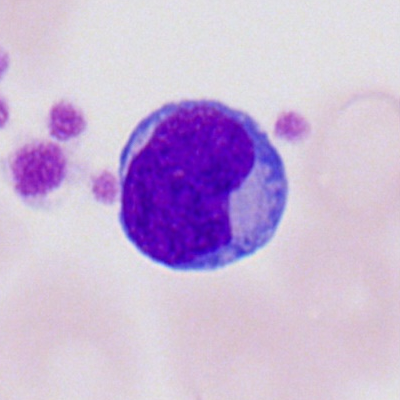Morphology → typical lymphocyte.